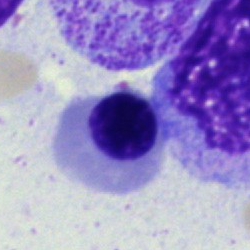 Cell: nucleated red blood cell.